Bone marrow aspirate smear:
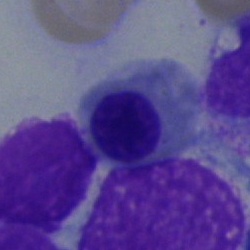

Q: What type of cell is this?
A: It is an erythroblast.